Bone marrow aspirate smear. Field centered on one cell. MGG-stained: 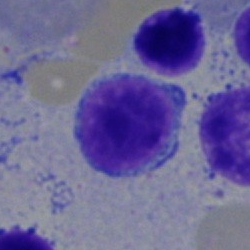

Cell type: lymphocyte.